Bone marrow smear
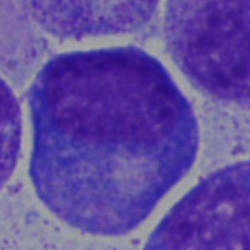 Impression → promyelocyte.